Bone marrow smear
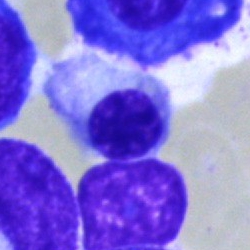Showing a nucleated red cell.